Bone marrow aspirate smear — 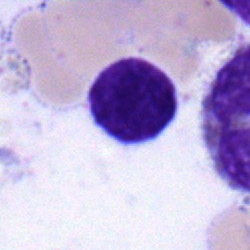

Cell — lymphocyte.